Bone marrow smear; 250×250; brightfield microscopy, 40× oil immersion: 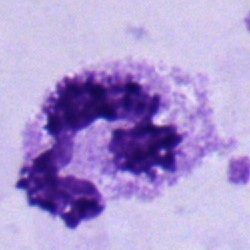

Morphology consistent with a polymorphonuclear neutrophil.